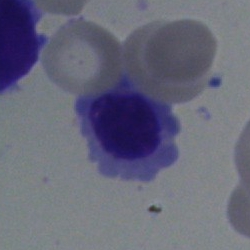

Q: Which cell type is shown here?
A: This is a nucleated red cell.